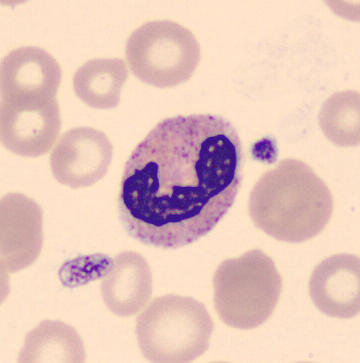
Specimen: peripheral blood film.
Cell: band-form neutrophil.